250×250 px. Bone marrow aspirate smear. 40× oil immersion:
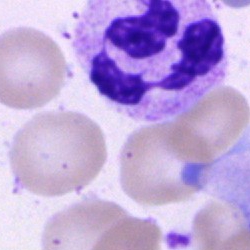Specimen: bone marrow aspirate smear.
Classification: neutrophil (segmented).
Lineage: myeloid.